MGG-stained. Brightfield microscopy, 40× oil immersion. Bone marrow aspirate smear — 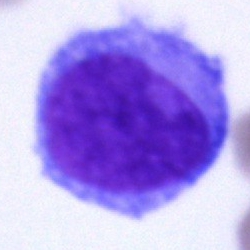
Q: Which cell type is shown here?
A: A blast.